Bone marrow aspirate smear: 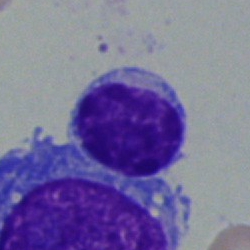The cell is lymphocyte.